Peripheral blood film; Romanowsky stain; 400×400 px.
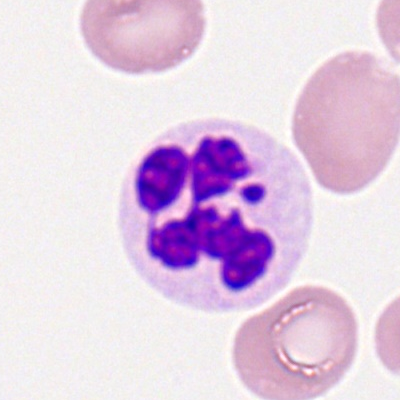

Q: What type of cell is this?
A: A neutrophil (segmented).